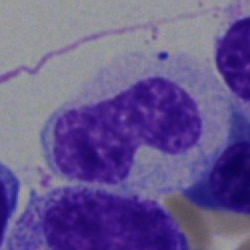

Single-cell crop from a bone marrow smear: band-form neutrophil.